Cropped around one cell. Bone marrow aspirate smear:
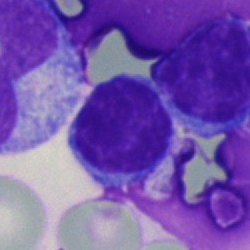Specimen: bone marrow smear.
Cell type: lymphocyte.
Lineage: lymphoid.